Bone marrow aspirate smear: 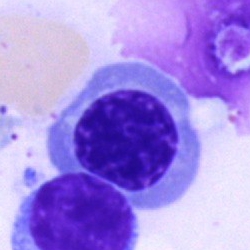 Nucleated red blood cell.